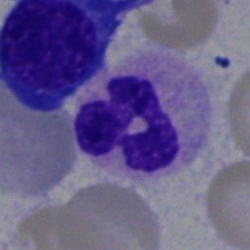
Q: What is the morphological classification of this cell?
A: A segmented neutrophil.